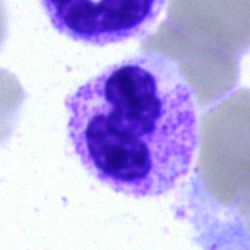

Q: Identify the cell.
A: It is a segmented neutrophil.